Bone marrow aspirate smear.
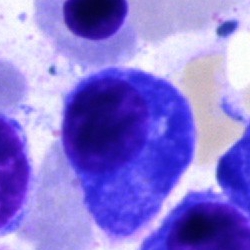Morphological class = plasma cell.